Bone marrow smear
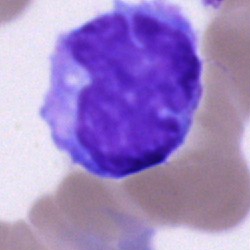 Q: What type of cell is this?
A: A monocyte.